Bone marrow aspirate smear: 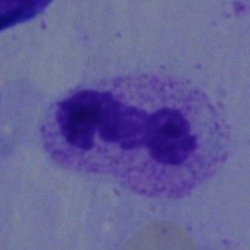 The morphological class is segmented neutrophil.